May-Grünwald-Giemsa/Pappenheim stain. Bone marrow smear:
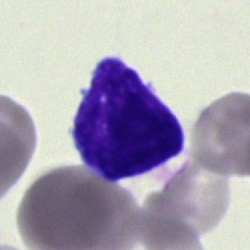
Showing a lymphocyte.